Bone marrow aspirate smear: 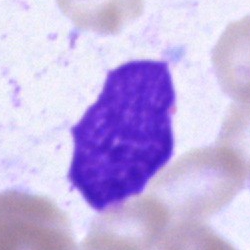 Cell: artefact.